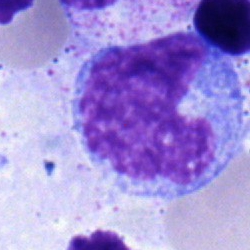

Specimen: bone marrow aspirate smear.
Classification: monocyte.
Lineage: myeloid.